250×250. Bone marrow aspirate smear. Cropped around one cell.
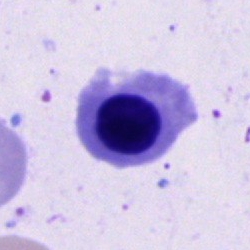 Normoblast.